Bone marrow aspirate smear · 40× objective, oil immersion: 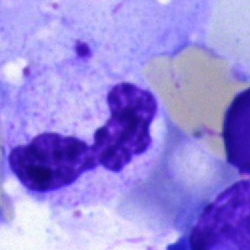The morphological class is segmented neutrophil.